Bone marrow aspirate smear · cropped around one cell: 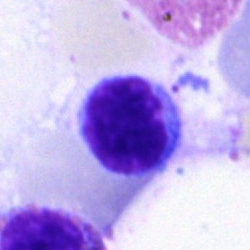Cell = lymphocyte.